Bone marrow aspirate smear. 250×250 px:
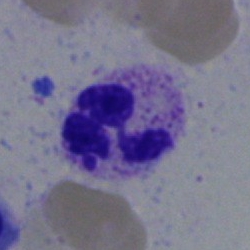Cell type — neutrophil (segmented).